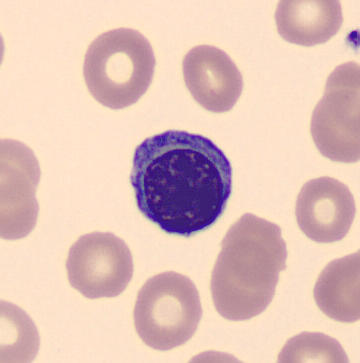 Acquisition: Peripheral blood film.
Morphological class: erythroblast.